Bone marrow aspirate smear:
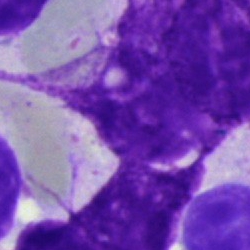 Cell type: artifact.